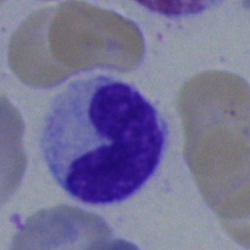A stab cell.